Bone marrow aspirate smear — 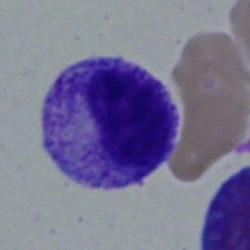 Q: What is shown here?
A: This is a myelocyte.